MGG-stained. Bone marrow aspirate smear — 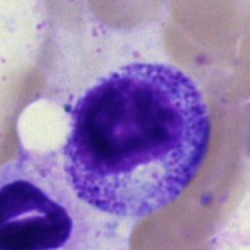

Impression → promyelocyte.